Bone marrow smear
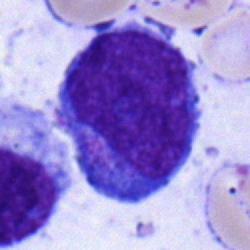Morphological class — progranulocyte.